Pappenheim-stained; bone marrow smear.
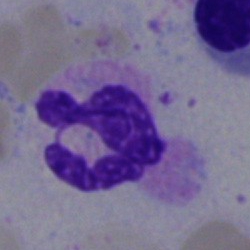 {"cell_type": "segmented neutrophil", "lineage": "myeloid"}